Bone marrow smear.
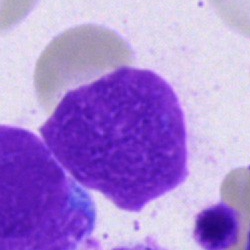

Cell at the center identified as an artifact.